Bone marrow smear: 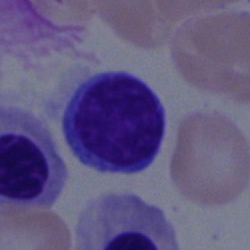
Showing a lymphocyte.